Bone marrow smear — 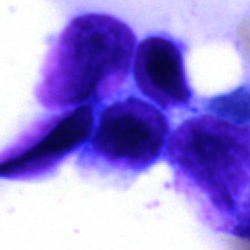
Showing a lymphocyte.